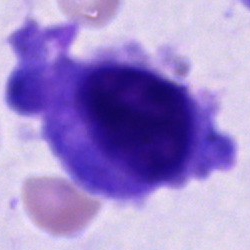Morphology → plasmacyte.